Bone marrow smear
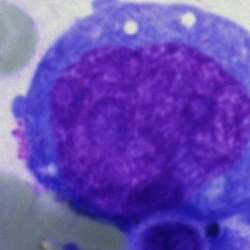The cell shown is a blast.